Bone marrow smear:
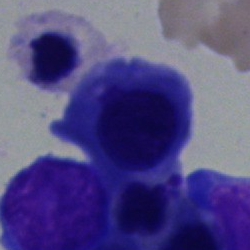
Morphological class = nucleated red cell.